Bone marrow aspirate smear; image size 250×250.
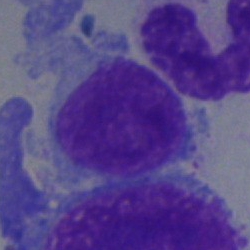 Q: What cell is this?
A: It is a lymphocyte.